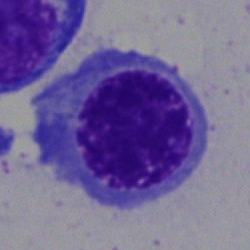

Single-cell crop from a bone marrow smear: normoblast.